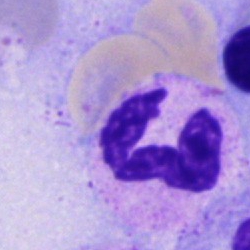Classification: segmented neutrophil.